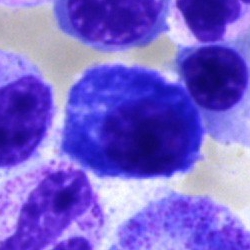
A plasma cell on a bone marrow smear.